250×250 px. Bone marrow smear. Cell of interest centered in the field:
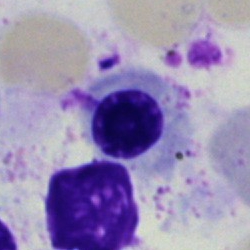
Specimen: bone marrow smear.
Cell type: nucleated red cell.
Lineage: erythroid.